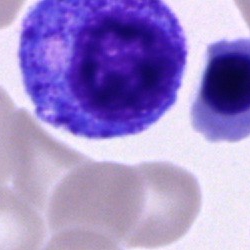

Morphology consistent with a progranulocyte.